Bone marrow aspirate smear.
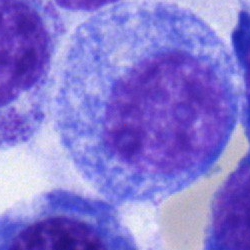The cell shown is a myelocyte.